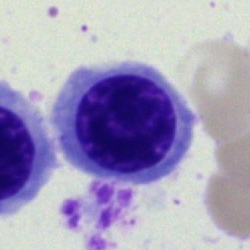 Morphological class: nucleated red blood cell.